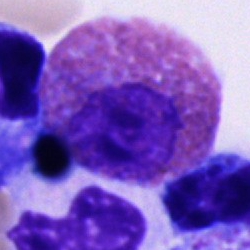 The classification is eosinophilic granulocyte.